250×250 · bone marrow smear · cropped around one cell:
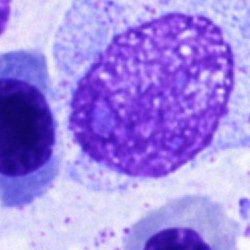

Morphological class — artefact.